Bone marrow aspirate smear. 250×250 px
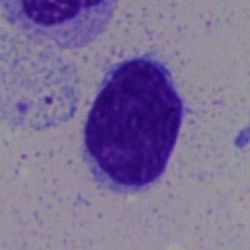

This is a lymphocyte.